Bone marrow smear; cropped around one cell — 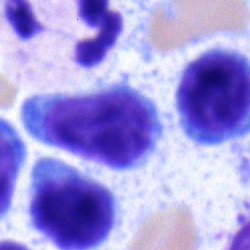 Q: What is shown here?
A: This is a lymphocyte.